40× objective, oil immersion · bone marrow smear
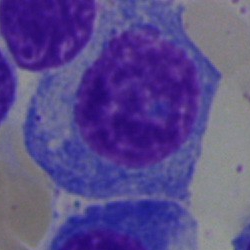 Cell = plasmacyte.